250×250 px · brightfield, 40× oil-immersion objective · bone marrow aspirate smear: 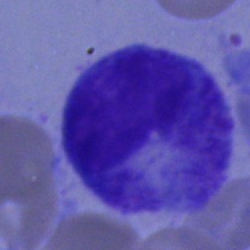

Cell type = progranulocyte.